Field centered on one cell · May-Grünwald-Giemsa stain · bone marrow smear:
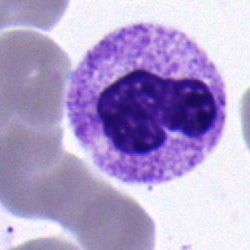
Cell type: band neutrophil.